Bone marrow smear; Pappenheim-stained: 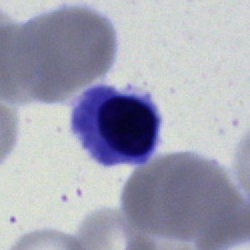 Showing a nucleated red cell.